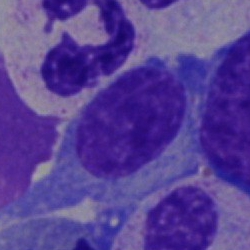Single-cell crop from a bone marrow smear: plasma cell.